Bone marrow smear. Field centered on one cell: 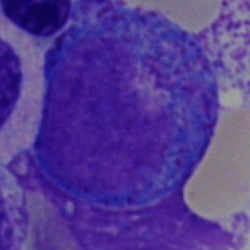

Cell type — promyelocyte.